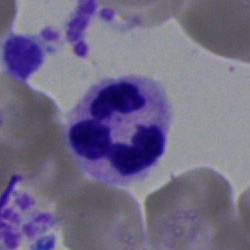
Impression — neutrophil (segmented).